Bone marrow aspirate smear · field centered on one cell · brightfield microscopy, 40× oil immersion:
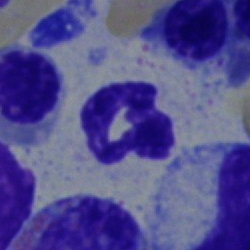Specimen: bone marrow aspirate smear.
Cell: neutrophil (segmented).